Image size 250×250; bone marrow aspirate smear: 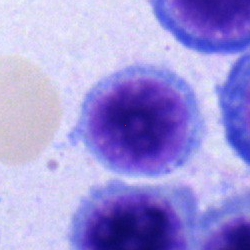 Impression — lymphocyte.